Cropped around one cell. Bone marrow smear — 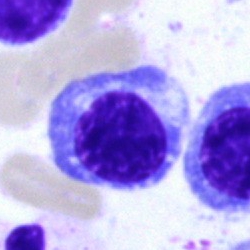
Morphology — nucleated red blood cell.